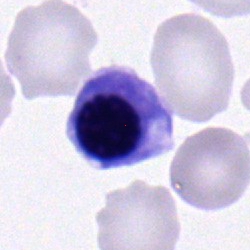Cell: nucleated red cell.